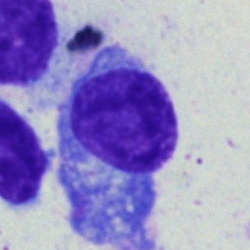 Bone marrow aspirate smear, cell at the center — plasma cell.